May-Grünwald-Giemsa stain. Bone marrow smear:
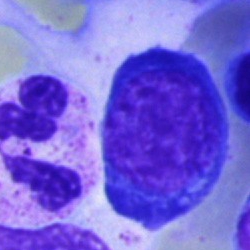
Q: What is shown here?
A: An erythroblast.